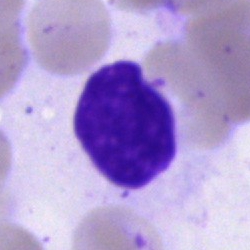
The cell is artefact.